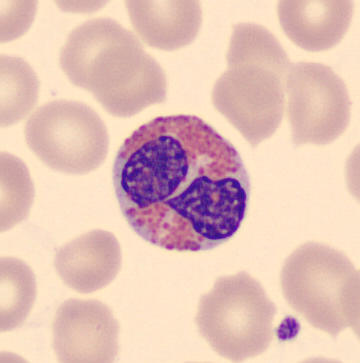
{"cell_type": "eosinophil"} Peripheral blood film.